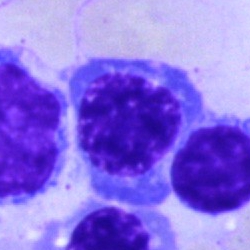 Single-cell crop from a bone marrow smear: nucleated red blood cell.